Bone marrow smear.
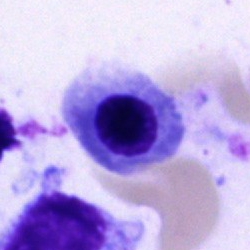
The morphological class is nucleated red cell.